Bone marrow smear: 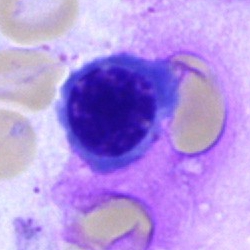

The cell shown is a normoblast.